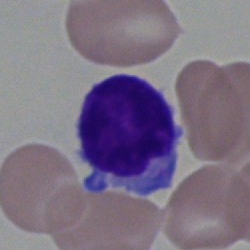 Q: What is shown here?
A: This is a lymphocyte.